Bone marrow smear. 40× oil immersion:
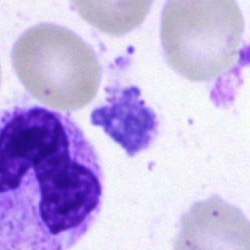

Cell type: polymorphonuclear neutrophil.